Cell of interest centered in the field; peripheral blood film.
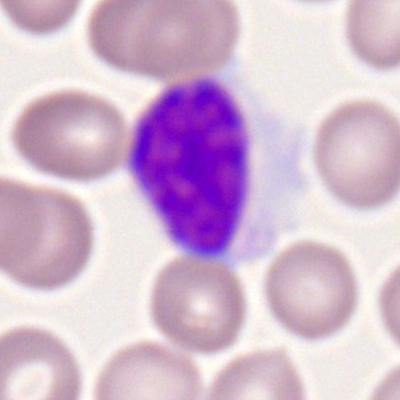Cell type: typical lymphocyte.